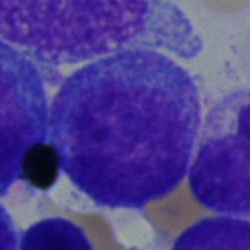Bone marrow aspirate smear, cell at the center — blast cell.